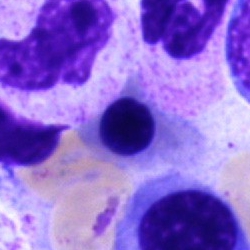
Bone marrow aspirate smear, cell at the center — nucleated red blood cell.